Bone marrow aspirate smear; image size 250×250
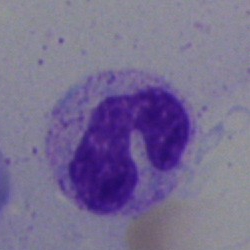 Neutrophil (segmented).